Bone marrow aspirate smear
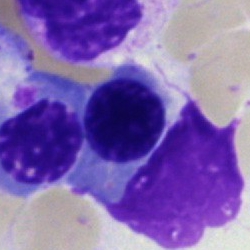{"cell_type": "erythroblast", "lineage": "erythroid"}